Bone marrow smear. 40× oil immersion.
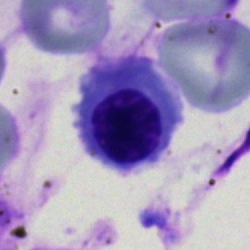

Classification = nucleated red blood cell.